Peripheral blood smear — 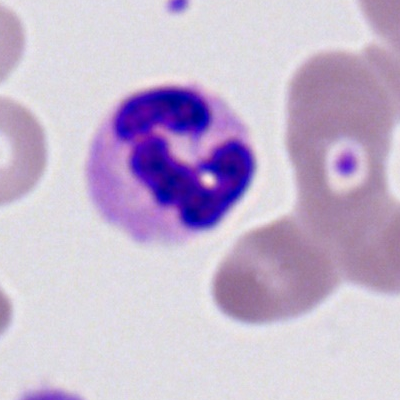 Specimen: peripheral blood film.
Cell type: segmented neutrophil.
Lineage: myeloid.